Peripheral blood film
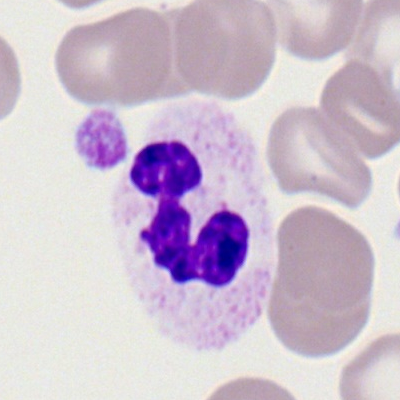

Showing a segmented neutrophil.